Bone marrow aspirate smear. May-Grünwald-Giemsa stain: 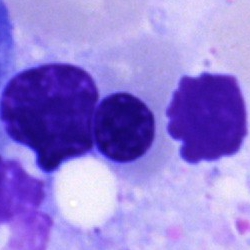 The morphological class is normoblast.